Bone marrow smear: 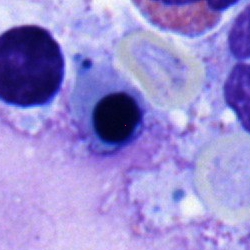
Q: Identify the cell.
A: Erythroblast.